Bone marrow aspirate smear:
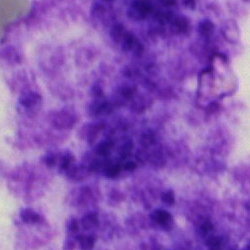
This is an artefact.